Bone marrow aspirate smear
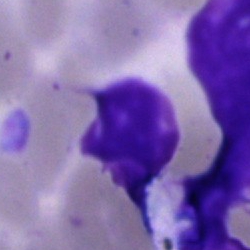

{"cell_type": "artefact"}